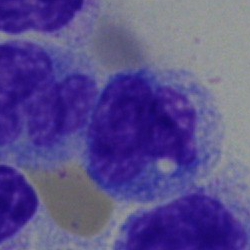 Classification = monocyte.